Bone marrow smear
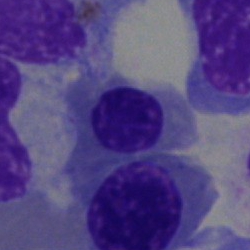

The morphological class is nucleated red cell.